Bone marrow smear:
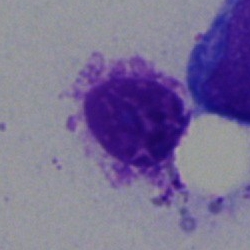Q: What is shown here?
A: An artifact.